40× objective, oil immersion. Bone marrow smear. Image size 250×250 — 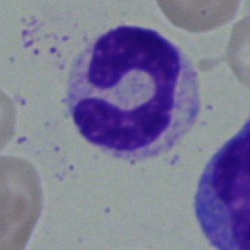 Classification: segmented neutrophil.